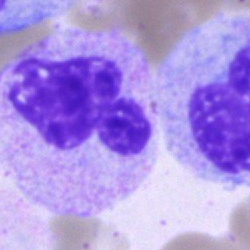Q: Identify the cell.
A: It is a neutrophil (segmented).